Bone marrow aspirate smear:
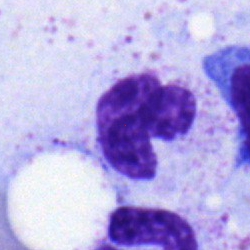

This is a band neutrophil.